Bone marrow smear
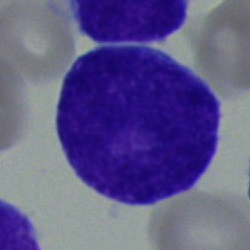
Cell type: blast.